May-Grünwald-Giemsa stain. Bone marrow smear: 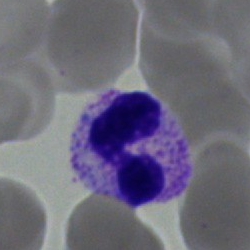
Specimen: bone marrow smear.
Classification: polymorphonuclear neutrophil.
Lineage: myeloid.